Brightfield microscopy, 40× oil immersion; bone marrow aspirate smear; image size 250×250:
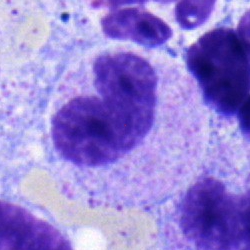
Q: What is the morphological classification of this cell?
A: It is a neutrophil (band).